MGG-stained. Bone marrow smear. Cell of interest centered in the field — 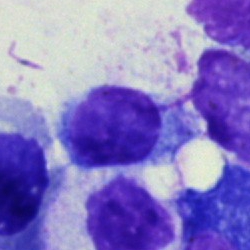
Showing a lymphocyte.